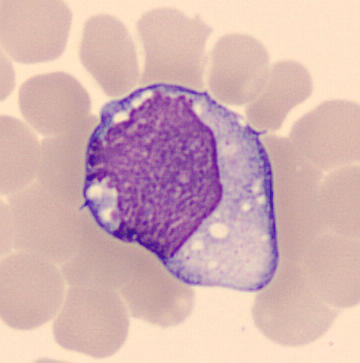

Specimen: peripheral blood film.
Cell type: monocyte.